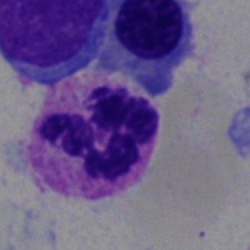

Cell type — polymorphonuclear neutrophil.